Bone marrow smear.
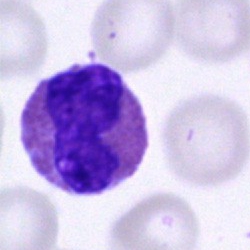
The morphological class is eosinophil.